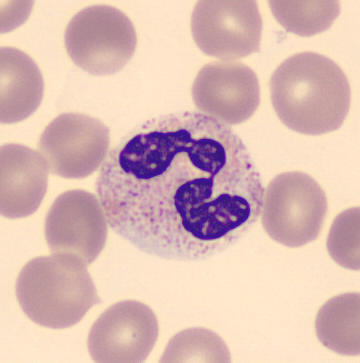 Peripheral blood smear. May-Grünwald-Giemsa-stained.

A neutrophil (segmented).